Bone marrow smear; brightfield microscopy, 40× oil immersion.
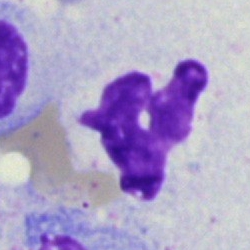 Q: What type of cell is this?
A: A polymorphonuclear neutrophil.